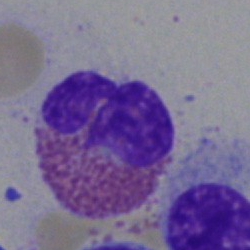 Morphological class: eosinophilic granulocyte.